Bone marrow smear: 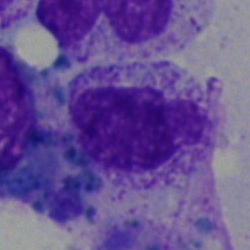

The cell type is artefact.